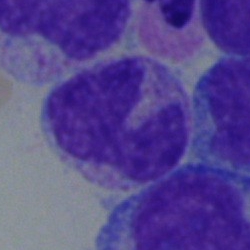
The morphological class is band neutrophil.